Bone marrow smear:
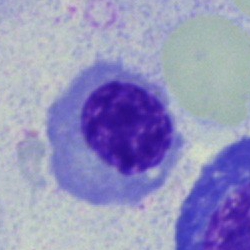
Morphology consistent with a nucleated red blood cell.